Bone marrow aspirate smear
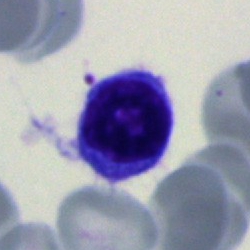

Specimen: bone marrow smear.
Cell: unidentifiable cell.